Bone marrow smear. May-Grünwald-Giemsa stain — 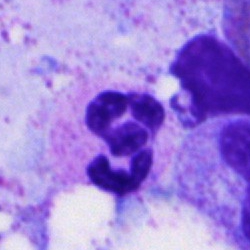

This is a segmented neutrophil.